Bone marrow smear · MGG-stained · 40× oil immersion.
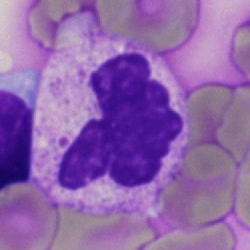Specimen: bone marrow smear.
Morphological class: neutrophil (segmented).
Lineage: myeloid.